Bone marrow smear — 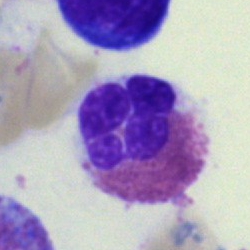
Specimen: bone marrow smear.
Morphological class: eosinophil.
Lineage: myeloid.